Bone marrow aspirate smear
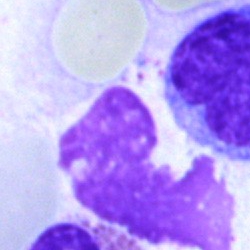

This is an artifact.